Bone marrow aspirate smear · 250×250 px · cell of interest centered in the field.
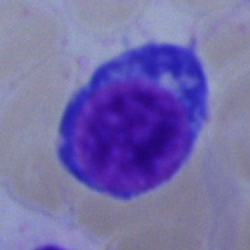 Specimen: bone marrow aspirate smear.
Cell type: proerythroblast.
Lineage: erythroid.